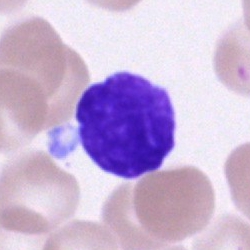

Q: What cell is this?
A: It is a lymphocyte.